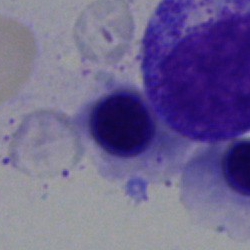Bone marrow aspirate smear, cell at the center — nucleated red cell.